Bone marrow smear:
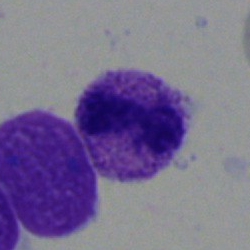

Morphology — segmented neutrophil.